Bone marrow aspirate smear:
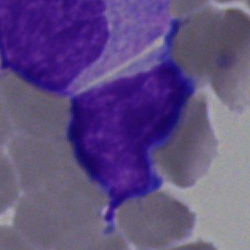 Cell type: lymphocyte.